Bone marrow aspirate smear · cell of interest centered in the field
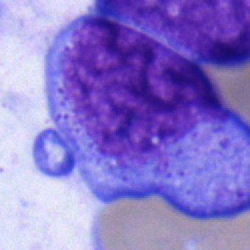 Showing a blast cell.